Bone marrow smear
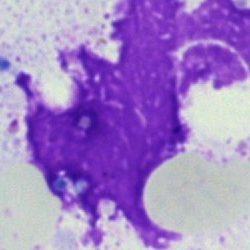

Morphological class: artefact.